Peripheral blood smear.
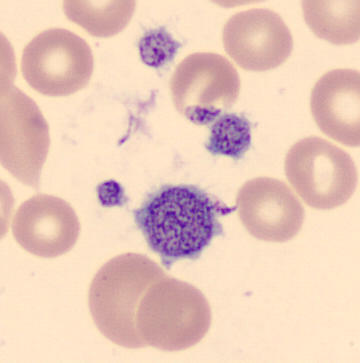Platelet.